Bone marrow aspirate smear — 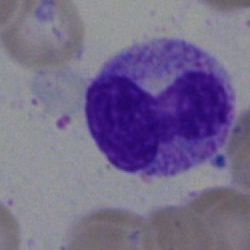

Showing a neutrophil (band).